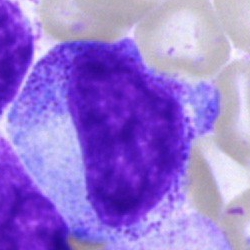A progranulocyte on a bone marrow smear.